Bone marrow aspirate smear; May-Grünwald-Giemsa stain; 40× objective, oil immersion: 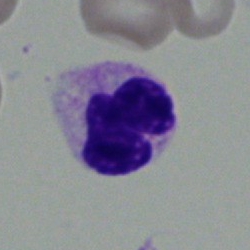Impression — segmented neutrophil.